Bone marrow smear
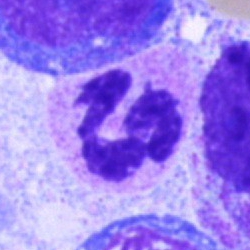

Specimen: bone marrow aspirate smear.
Classification: neutrophil (segmented).
Lineage: myeloid.